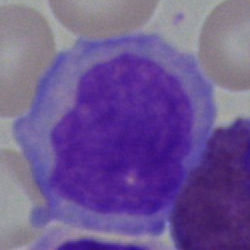

The cell type is monocyte.